Bone marrow smear:
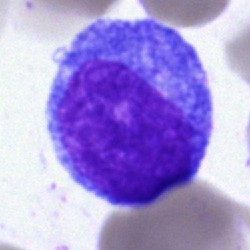

Q: What is the morphological classification of this cell?
A: Promyelocyte.